Pappenheim-stained. Bone marrow aspirate smear — 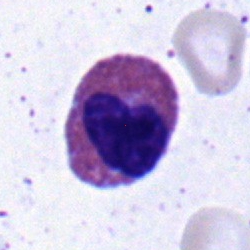Q: What is the morphological classification of this cell?
A: Eosinophilic granulocyte.